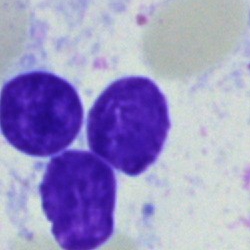 Cell at the center identified as a lymphocyte.